Bone marrow smear
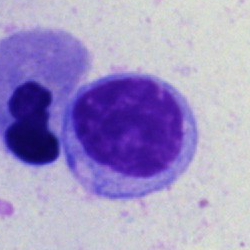
This is a lymphocyte.